Bone marrow aspirate smear. Brightfield, 40× oil-immersion objective.
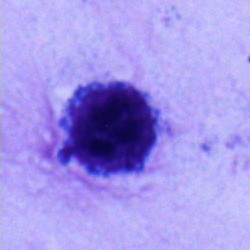
{"cell_type": "lymphocyte", "lineage": "lymphoid"}